Bone marrow smear: 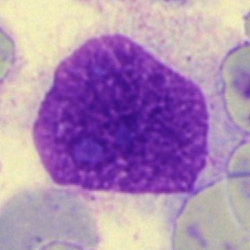
Impression — artifact.